Bone marrow smear: 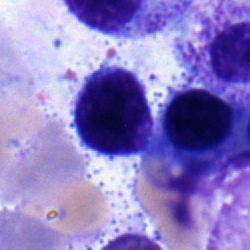Q: Identify the cell.
A: Lymphocyte.